40× oil immersion. Bone marrow smear:
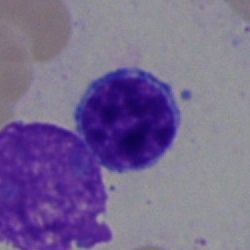 Q: What type of cell is this?
A: This is a lymphocyte.